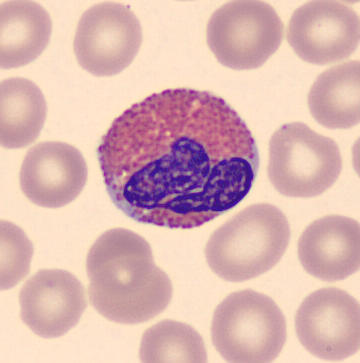 Specimen: peripheral blood smear.
Cell type: eosinophil.
Lineage: myeloid.